Bone marrow aspirate smear.
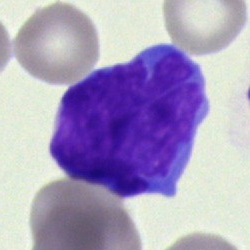Blast cell.